Field centered on one cell · bone marrow smear
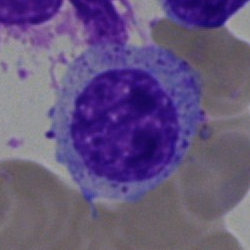

Cell = stab cell.